Bone marrow aspirate smear. Brightfield, 40× oil-immersion objective: 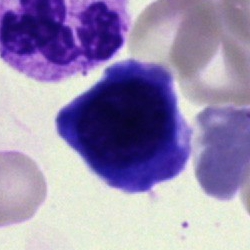The classification is nucleated red cell.